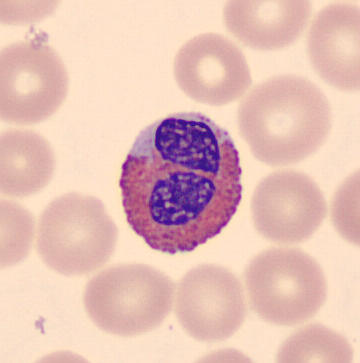

Eosinophilic granulocyte.
Acquisition: Imaged on a CellaVision DM96 analyser · cell of interest centered in the field · peripheral blood smear.